Bone marrow smear
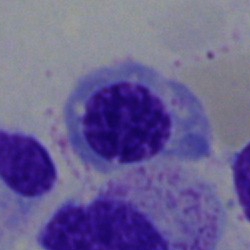Specimen: bone marrow smear.
Classification: nucleated red cell.
Lineage: erythroid.